Peripheral blood film
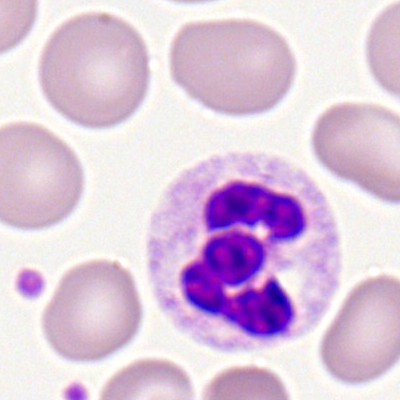 Specimen: peripheral blood film.
Cell type: segmented neutrophil.